Bone marrow smear: 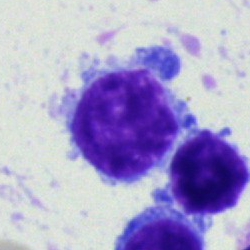 Specimen: bone marrow aspirate smear.
Cell type: lymphocyte.